Bone marrow smear.
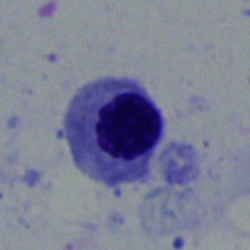This is a nucleated red cell.